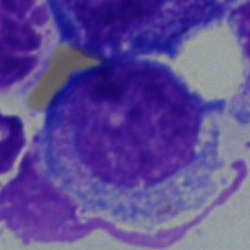
Cell — myelocyte.